May-Grünwald-Giemsa stain · bone marrow smear:
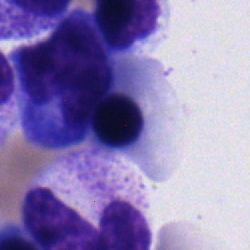
An erythroblast.